Bone marrow smear — 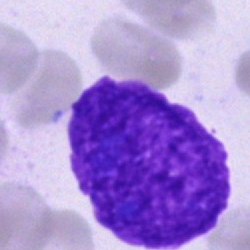
Impression → artifact.